Bone marrow smear. 250×250 px. Brightfield, 40× oil-immersion objective
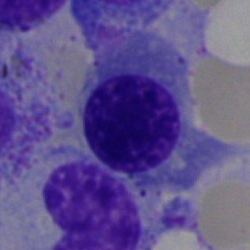Q: What cell is this?
A: It is a nucleated red cell.